Cell of interest centered in the field. Bone marrow smear:
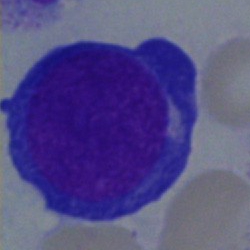{"cell_type": "proerythroblast", "lineage": "erythroid"}